Bone marrow aspirate smear:
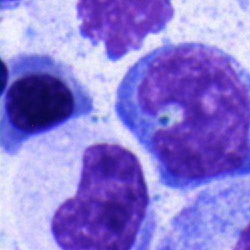
The morphological class is nucleated red blood cell.